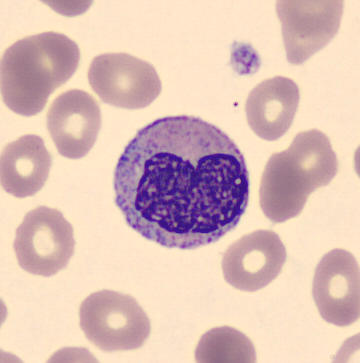
Impression — metamyelocyte.